100× oil immersion. Cropped around one cell. Peripheral blood smear.
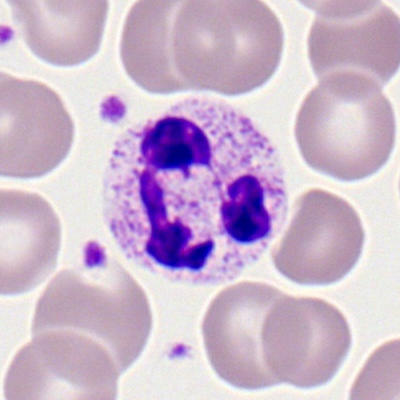The cell shown is a polymorphonuclear neutrophil.